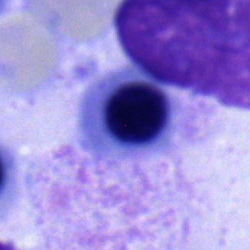

Single-cell crop from a bone marrow smear: nucleated red cell.